Bone marrow aspirate smear; single-cell crop
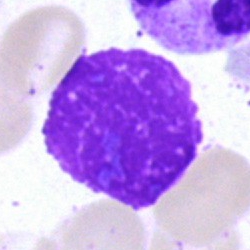Q: What is shown here?
A: Artifact.